Bone marrow aspirate smear
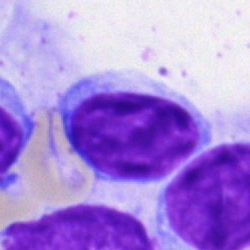

Morphology consistent with a lymphocyte.